Bone marrow smear. Brightfield, 40× oil-immersion objective: 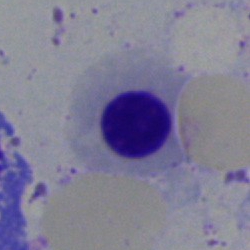The classification is nucleated red blood cell.